250×250; bone marrow smear: 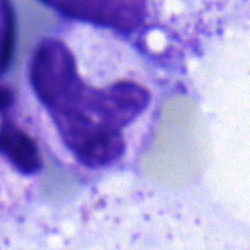

Morphology consistent with a neutrophil (band).